Peripheral blood smear
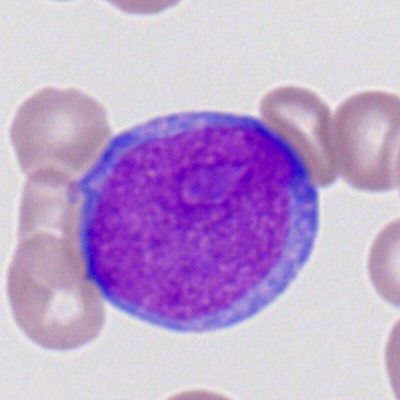 Cell = myeloid blast.